Bone marrow smear: 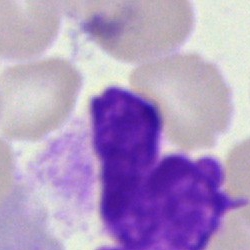

Cell type — artefact.